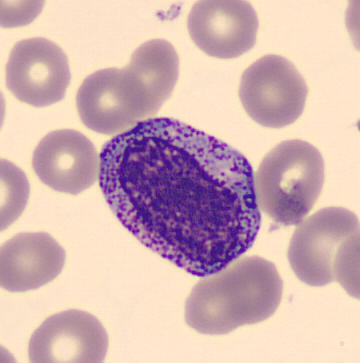
A progranulocyte on a peripheral blood smear.